Bone marrow smear · May-Grünwald-Giemsa/Pappenheim stain:
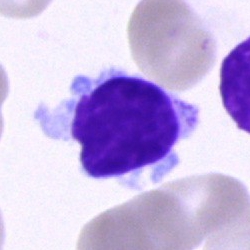
Cell at the center identified as a lymphocyte.